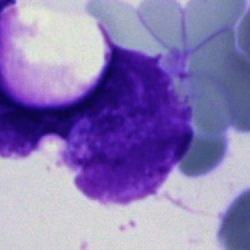
Cell — artefact.